Peripheral blood film — 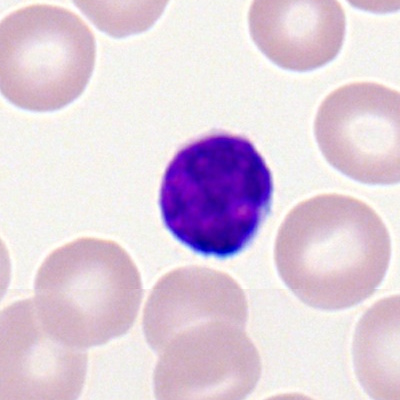Morphology consistent with a typical lymphocyte.